Bone marrow aspirate smear.
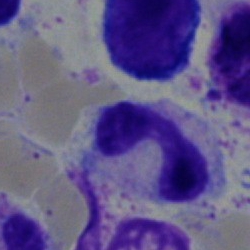
A stab cell.